Bone marrow aspirate smear: 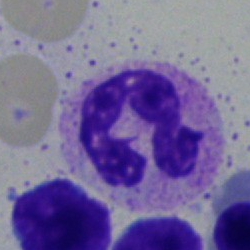
Cell at the center identified as a segmented neutrophil.